Peripheral blood smear: 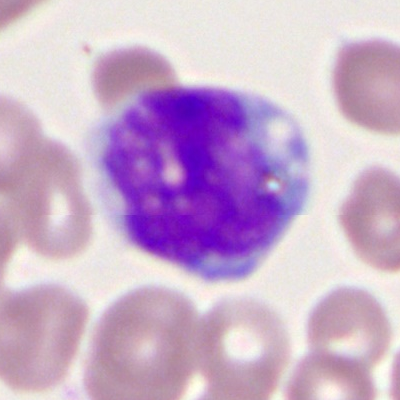Monocyte.